Bone marrow smear: 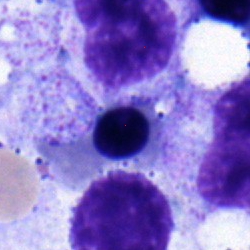

This is a normoblast.